400×400 · peripheral blood film · Romanowsky-type stain
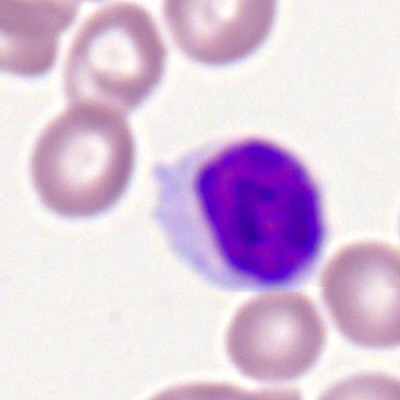Cell at the center identified as a typical lymphocyte.